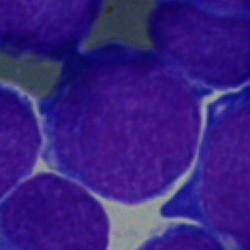

Impression — blast cell.